Bone marrow aspirate smear: 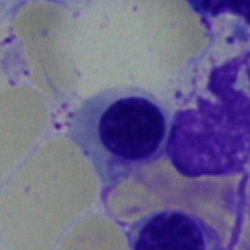
Impression → erythroblast.